Bone marrow smear:
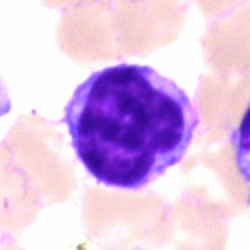Cell at the center identified as a lymphocyte.